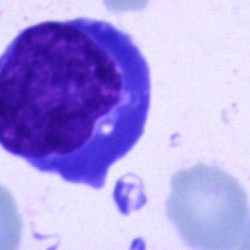
Specimen: bone marrow aspirate smear.
Classification: blast.